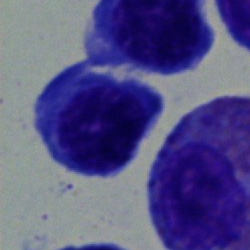

Specimen: bone marrow smear.
Morphological class: plasma cell.